Bone marrow smear. 40× objective, oil immersion:
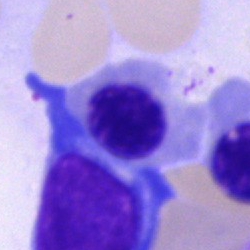

A nucleated red blood cell.